Bone marrow aspirate smear
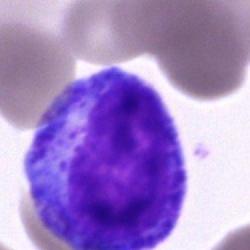Q: Which cell type is shown here?
A: It is a progranulocyte.